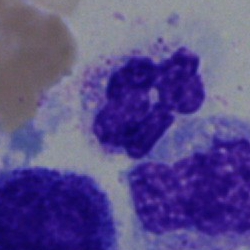Specimen: bone marrow smear.
Cell: polymorphonuclear neutrophil.